Bone marrow smear:
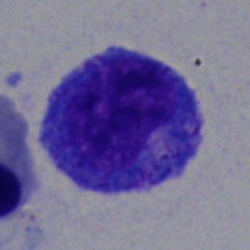 Cell — promyelocyte.